Brightfield microscopy, 40× oil immersion · bone marrow aspirate smear — 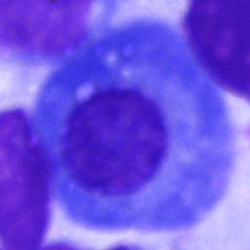

Q: Identify the cell.
A: A plasmacyte.